Bone marrow aspirate smear — 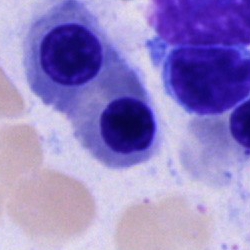 Impression → nucleated red blood cell.